Bone marrow smear.
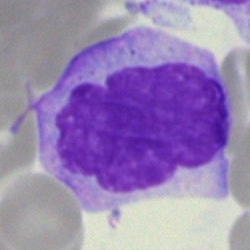Morphology consistent with a monocyte.